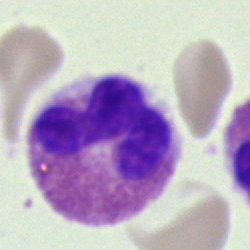

Q: What type of cell is this?
A: Eosinophilic granulocyte.